40× oil immersion; bone marrow smear; May-Grünwald-Giemsa/Pappenheim stain — 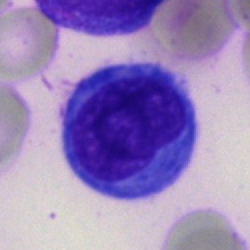
Cell: monocyte.